Brightfield, 40× oil-immersion objective. Bone marrow aspirate smear — 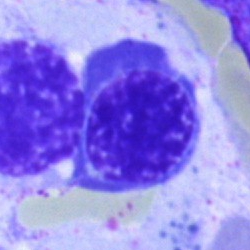

Morphology → erythroblast.